Bone marrow smear; 40× oil immersion: 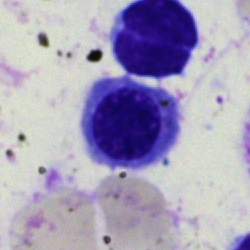Classification — nucleated red cell.